Peripheral blood film · imaged on a CellaVision DM96 analyser: 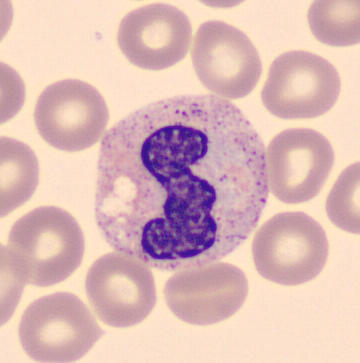 Classification = band neutrophil.